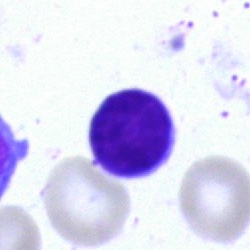
Specimen: bone marrow aspirate smear.
Cell type: lymphocyte.
Lineage: lymphoid.